Bone marrow smear
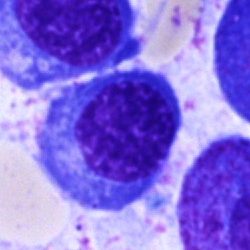
Morphological class: nucleated red cell.